Bone marrow smear: 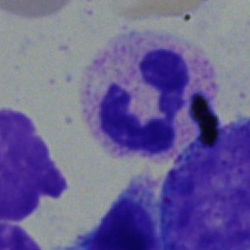
Cell — segmented neutrophil.